Brightfield, 40× oil-immersion objective; bone marrow smear: 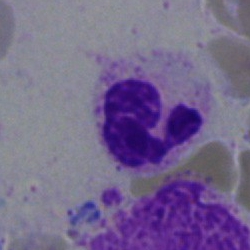

Morphology — neutrophil (segmented).